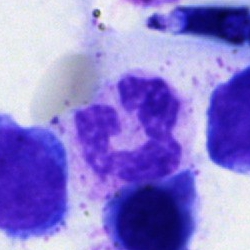Morphological class: polymorphonuclear neutrophil.